Bone marrow smear · 40× objective, oil immersion.
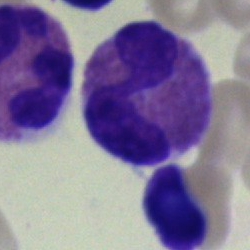
An eosinophilic granulocyte.